Bone marrow smear · MGG-stained — 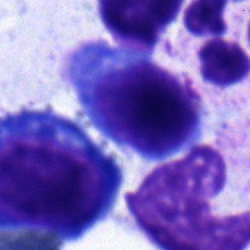

Morphology — lymphocyte.